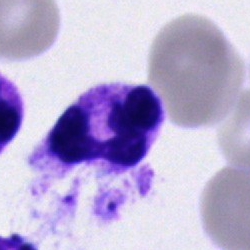

A neutrophil (segmented).